Bone marrow smear
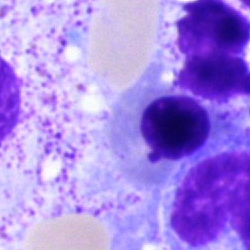

Specimen: bone marrow smear.
Morphological class: normoblast.
Lineage: erythroid.